Bone marrow aspirate smear; brightfield, 40× oil-immersion objective; 250×250 px — 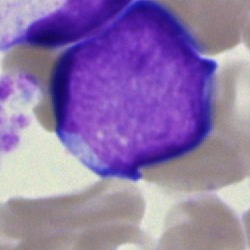This is a blast cell.